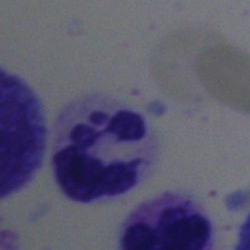 Showing a polymorphonuclear neutrophil.